Field centered on one cell. Bone marrow smear:
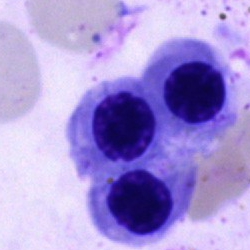
The cell is nucleated red blood cell.